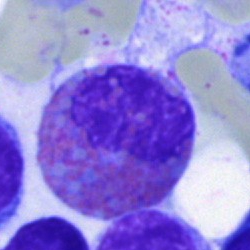

Q: What cell is this?
A: It is an eosinophilic granulocyte.